Peripheral blood smear; Romanowsky-type stain; 400×400 px:
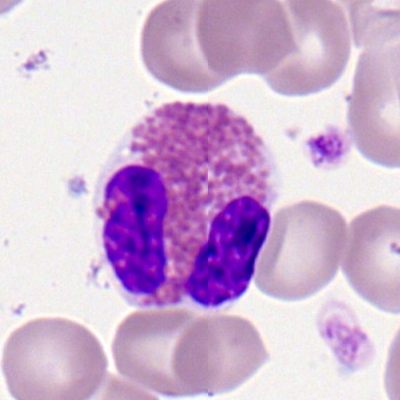 Specimen: peripheral blood film.
Cell type: eosinophilic granulocyte.